Cropped around one cell. Bone marrow smear — 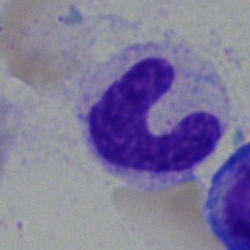

Neutrophil (segmented).